Bone marrow smear: 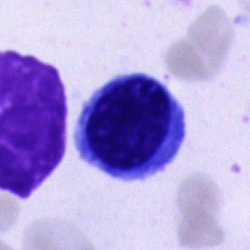This is an unidentifiable cell.